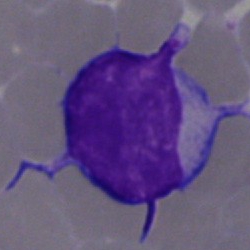The classification is lymphocyte.